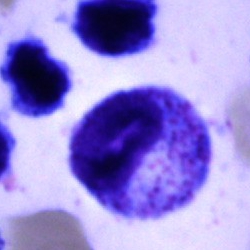 Classification = promyelocyte.